MGG-stained · bone marrow aspirate smear.
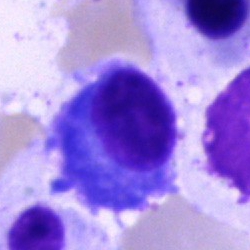This is a plasma cell.